250 by 250 pixels; bone marrow smear: 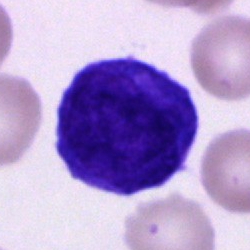

Showing an unidentifiable cell.